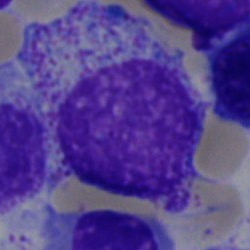Classification = myelocyte.